Bone marrow smear:
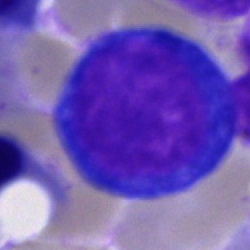

Q: What cell is this?
A: It is a pronormoblast.